May-Grünwald-Giemsa/Pappenheim stain. Bone marrow aspirate smear — 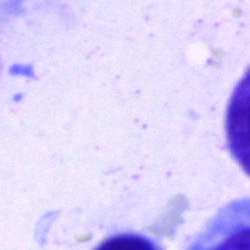
Cell at the center identified as an artifact.